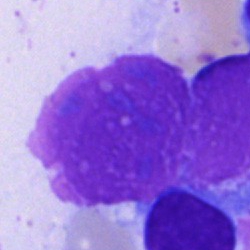 Morphology consistent with an artefact.